Field centered on one cell · image size 250×250 · bone marrow smear — 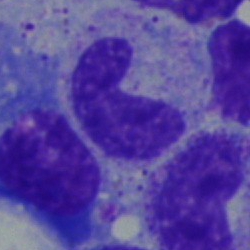

Cell at the center identified as a band neutrophil.